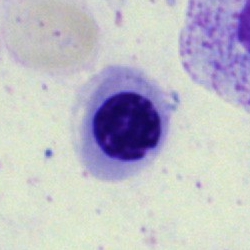

Morphology consistent with a nucleated red cell.